Peripheral blood film
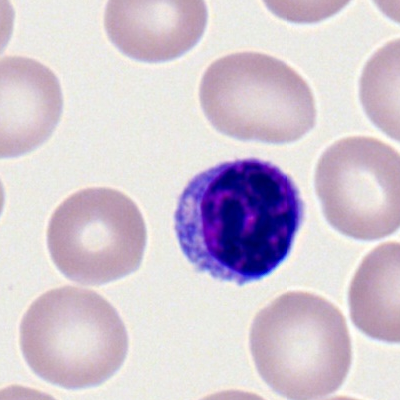

Impression → typical lymphocyte.